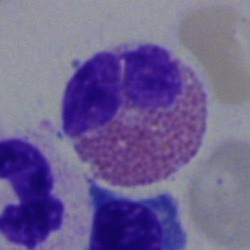 The classification is eosinophilic granulocyte.